Bone marrow aspirate smear. Cell of interest centered in the field. 40× objective, oil immersion:
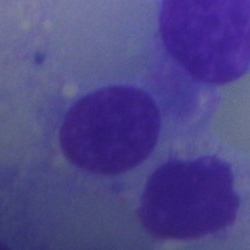

Specimen: bone marrow smear.
Morphological class: artefact.